Bone marrow smear: 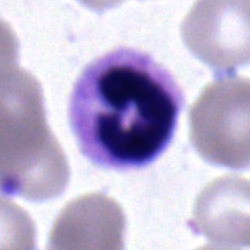

{"cell_type": "polymorphonuclear neutrophil"}